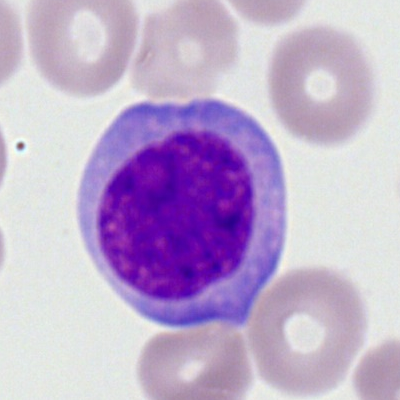
The cell is myeloblast.